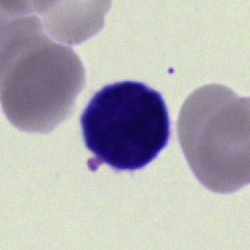

Q: What cell is this?
A: Lymphocyte.